Bone marrow aspirate smear · cell of interest centered in the field: 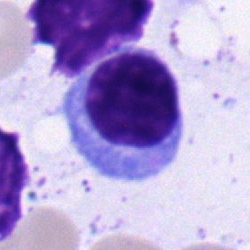
A lymphocyte.